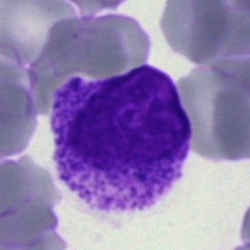 Bone marrow aspirate smear, cell at the center — myelocyte.